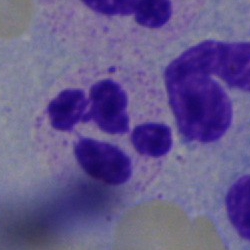 Q: What cell is this?
A: This is a polymorphonuclear neutrophil.